Bone marrow smear — 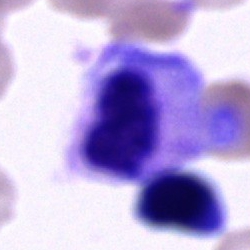
The cell type is artifact.